40× objective, oil immersion; bone marrow aspirate smear: 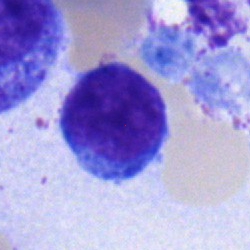
Specimen: bone marrow smear.
Morphological class: lymphocyte.
Lineage: lymphoid.